Pappenheim-stained; bone marrow aspirate smear
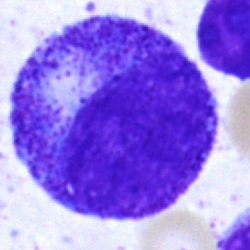
A progranulocyte.